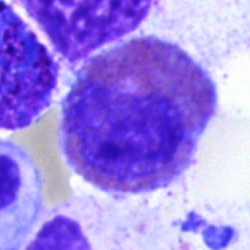
An eosinophil.